250×250; bone marrow aspirate smear; MGG-stained
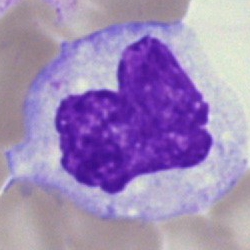 The cell shown is a monocyte.